Bone marrow smear · Pappenheim-stained:
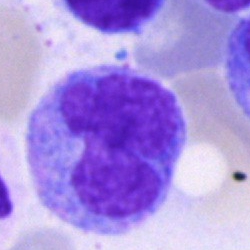Impression — monocyte.